Bone marrow smear; 250×250
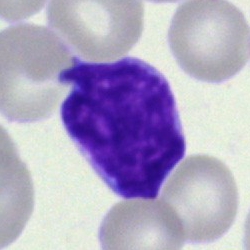Classification — blast.